Bone marrow aspirate smear · image size 250×250: 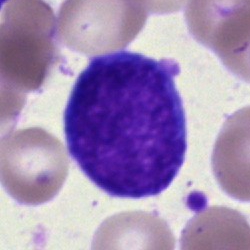 Classification = lymphocyte.